May Grünwald-Giemsa stain. Peripheral blood film.
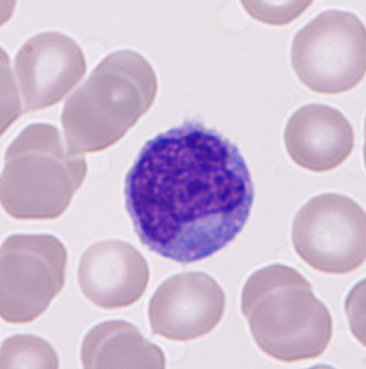A monocyte.